Bone marrow smear — 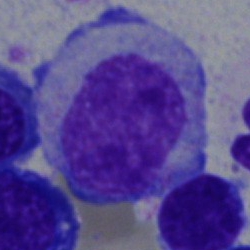
Cell at the center identified as a myelocyte.